Bone marrow smear — 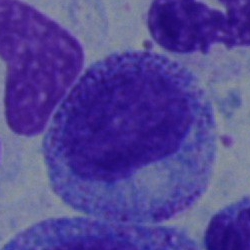

Myelocyte.